Bone marrow smear:
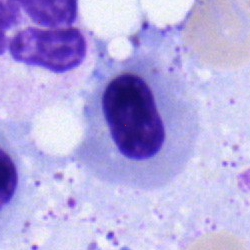The cell is nucleated red blood cell.